250×250 px · bone marrow smear · cell of interest centered in the field:
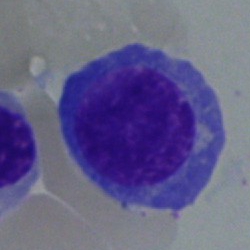

Nucleated red cell.